Single-cell crop; bone marrow aspirate smear — 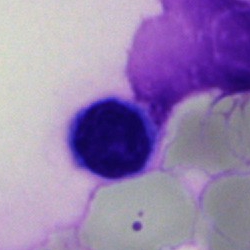
Morphology consistent with a lymphocyte.